May-Grünwald-Giemsa/Pappenheim stain; bone marrow aspirate smear
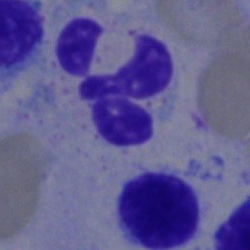
This is a neutrophil (segmented).